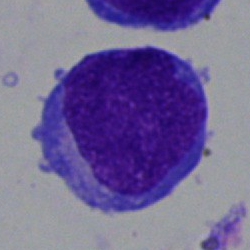Q: What is shown here?
A: It is a blast.